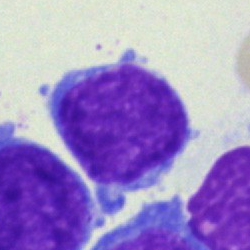
Q: What type of cell is this?
A: It is a blast.